40× objective, oil immersion. May-Grünwald-Giemsa/Pappenheim stain. Bone marrow aspirate smear.
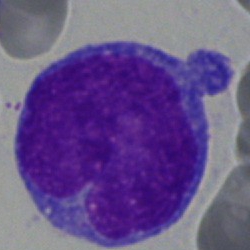 Morphological class — monocyte.